Peripheral blood film: 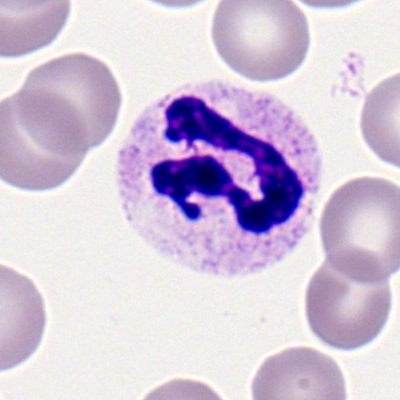The cell shown is a segmented neutrophil.